Bone marrow aspirate smear; image size 250×250
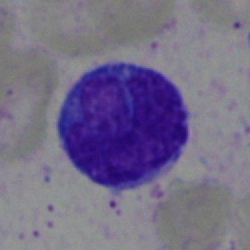Impression → blast.